40× objective, oil immersion. Bone marrow aspirate smear. May-Grünwald-Giemsa stain
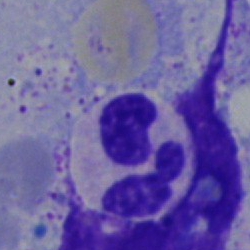

Impression — segmented neutrophil.